Image size 250×250; bone marrow aspirate smear:
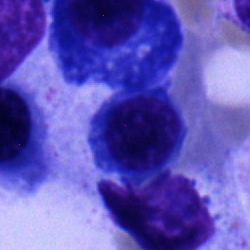Specimen: bone marrow aspirate smear.
Classification: nucleated red blood cell.
Lineage: erythroid.